Bone marrow aspirate smear. Brightfield microscopy, 40× oil immersion.
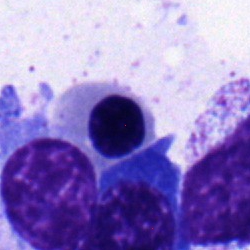

This is a normoblast.